Bone marrow aspirate smear — 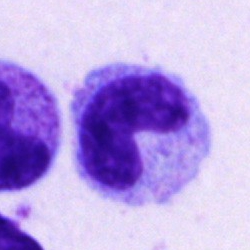
Q: What is the morphological classification of this cell?
A: It is a stab cell.